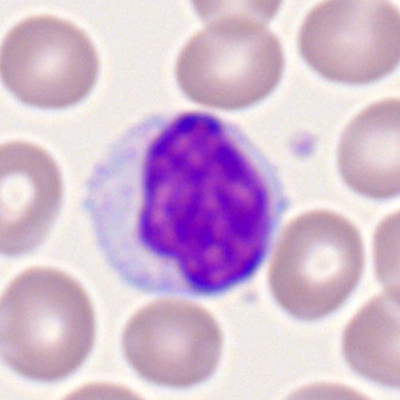A lymphocyte on a peripheral blood smear.